Image size 250×250 · bone marrow smear.
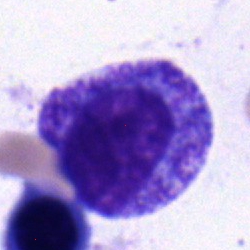
Impression → promyelocyte.